Bone marrow smear. 40× oil immersion — 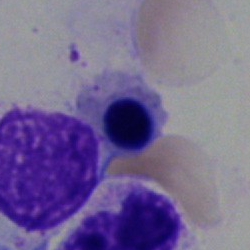

Cell at the center identified as an erythroblast.